Image size 250×250 · bone marrow smear
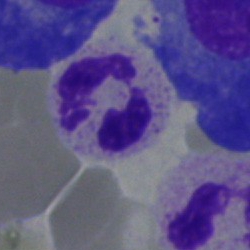 Cell type: polymorphonuclear neutrophil.